Bone marrow smear: 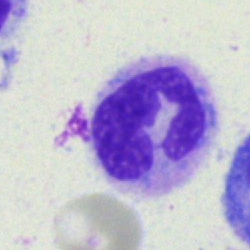Morphology consistent with a monocyte.